Field centered on one cell; peripheral blood film; 100× oil immersion:
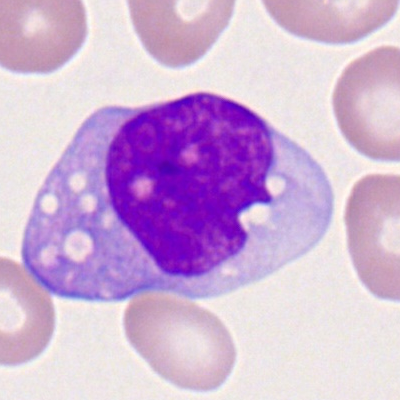 Morphology → monocyte.